Bone marrow smear
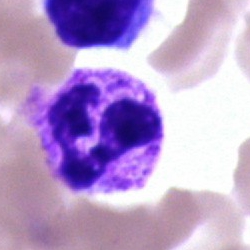A neutrophil (segmented).